Bone marrow aspirate smear. 40× oil immersion. MGG-stained.
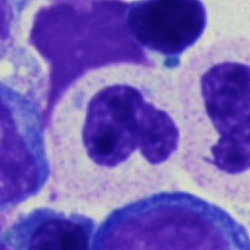This is a band-form neutrophil.